Bone marrow smear:
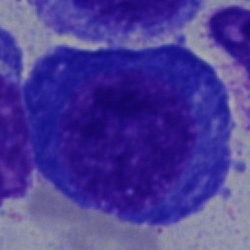
{"cell_type": "plasma cell", "lineage": "lymphoid"}